Field centered on one cell. Bone marrow aspirate smear:
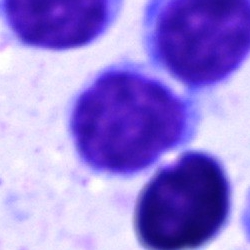 Specimen: bone marrow aspirate smear.
Classification: lymphocyte.